40× objective, oil immersion; bone marrow aspirate smear — 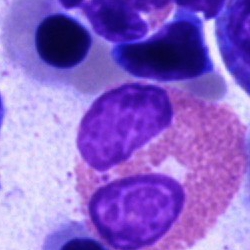
The classification is eosinophilic granulocyte.